Field centered on one cell; bone marrow aspirate smear; 250×250 px — 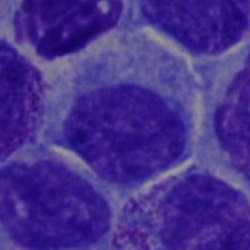Impression → blast.